400×400. Peripheral blood smear
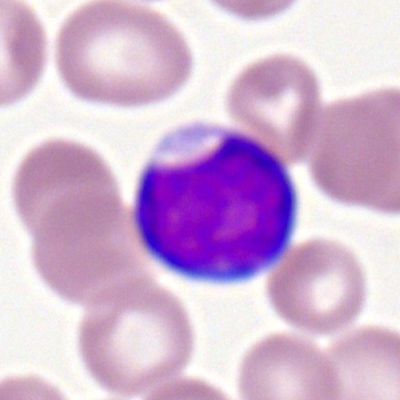Specimen: peripheral blood smear.
Cell: myeloid blast.
Lineage: myeloid.